MGG-stained · bone marrow smear:
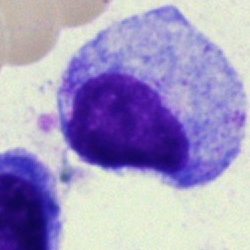Morphology — promyelocyte.